40× oil immersion; bone marrow aspirate smear — 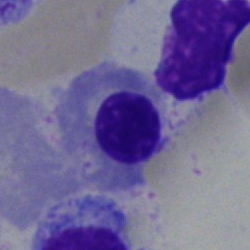

The classification is erythroblast.